Pappenheim-stained. Bone marrow aspirate smear — 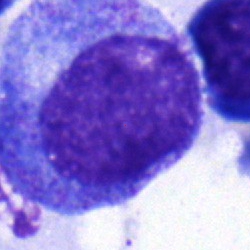 Impression → promyelocyte.